Bone marrow smear: 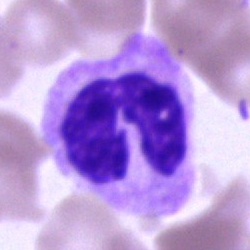
A segmented neutrophil.